Brightfield, 40× oil-immersion objective. Bone marrow smear:
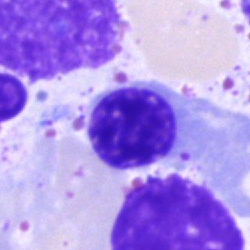 Specimen: bone marrow aspirate smear.
Morphological class: erythroblast.